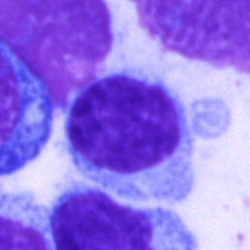
The cell shown is a lymphocyte.